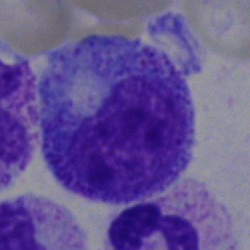 Showing a progranulocyte.